Bone marrow aspirate smear: 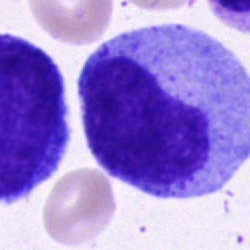
Specimen: bone marrow smear.
Cell: progranulocyte.
Lineage: myeloid.